MGG-stained. Bone marrow smear:
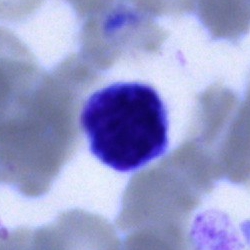A lymphocyte.